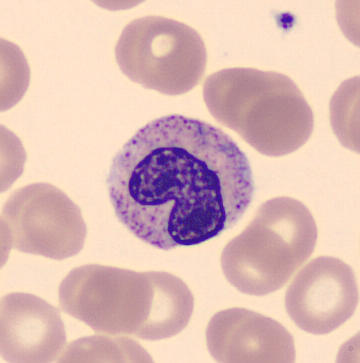Metamyelocyte.

Image: Single-cell crop; peripheral blood smear; 360 by 363 pixels.